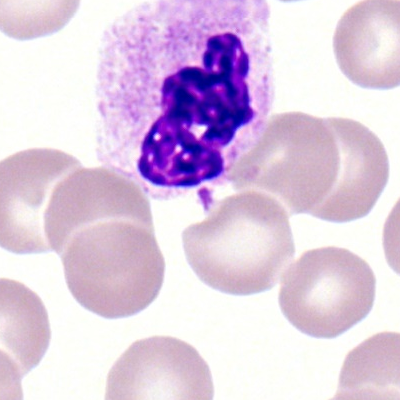 Q: What is shown here?
A: A segmented neutrophil.